Bone marrow smear: 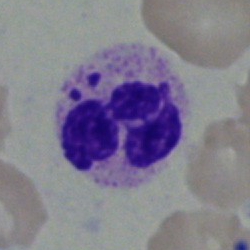
{"cell_type": "neutrophil (segmented)", "lineage": "myeloid"}